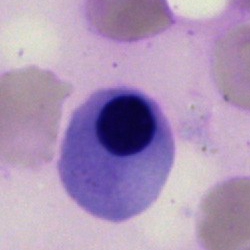 Morphology → nucleated red blood cell.